May-Grünwald-Giemsa/Pappenheim stain. 250×250 px. Bone marrow aspirate smear: 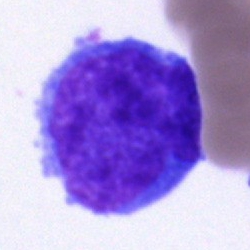 Cell — blast.